Bone marrow aspirate smear: 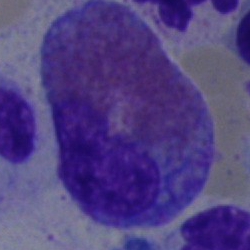

This is an eosinophil.